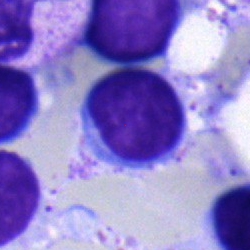
Q: What is shown here?
A: It is a lymphocyte.